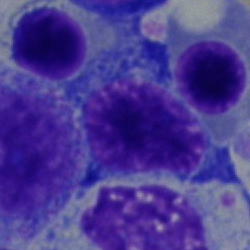 Morphological class — erythroblast.